Bone marrow aspirate smear; MGG-stained; 250 by 250 pixels.
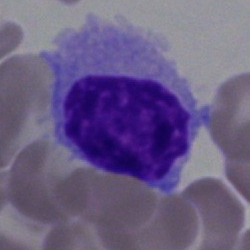
Q: What is the morphological classification of this cell?
A: This is a hairy cell.